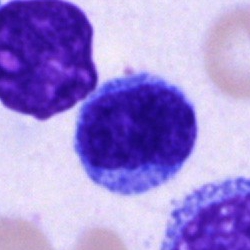 Q: What type of cell is this?
A: Blast.